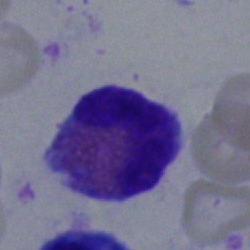

The classification is eosinophil.